Peripheral blood film: 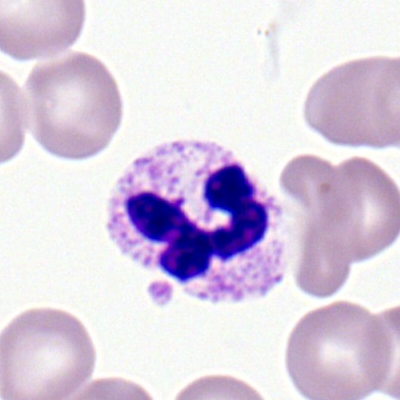Q: What type of cell is this?
A: Neutrophil (segmented).